Bone marrow aspirate smear; Pappenheim-stained
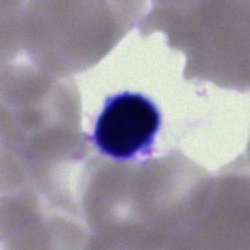 Specimen: bone marrow smear.
Classification: lymphocyte.